Field centered on one cell · bone marrow smear.
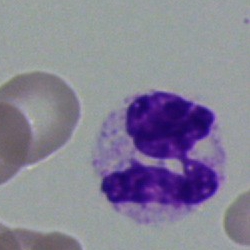Morphological class = polymorphonuclear neutrophil.